Peripheral blood film; 400×400.
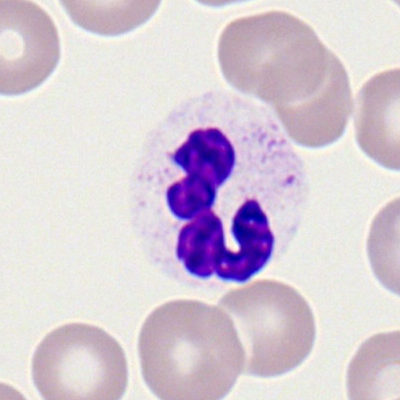

Cell = neutrophil (segmented).